Bone marrow smear
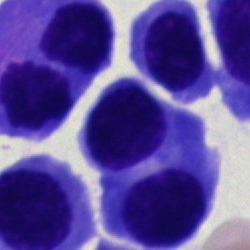
This is a normoblast.